Bone marrow aspirate smear · May-Grünwald-Giemsa/Pappenheim stain: 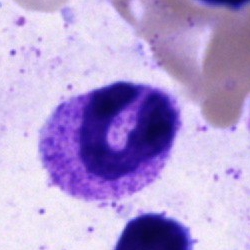Classification: band neutrophil.